40× objective, oil immersion; bone marrow smear; 250×250: 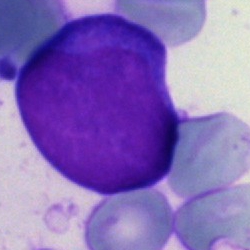
The classification is blast.